Bone marrow smear.
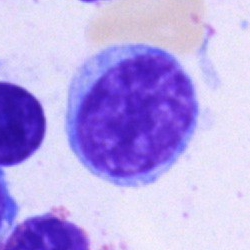
The cell shown is a lymphocyte.